Bone marrow smear · single-cell crop
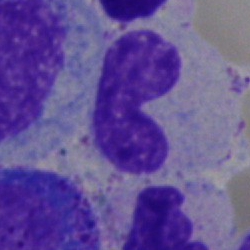
The classification is neutrophil (band).